Brightfield, 40× oil-immersion objective; bone marrow aspirate smear; May-Grünwald-Giemsa/Pappenheim stain.
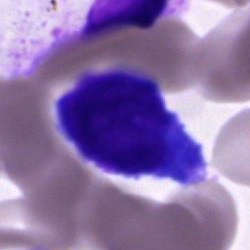

This is an unidentifiable cell.